40× oil immersion. Bone marrow smear — 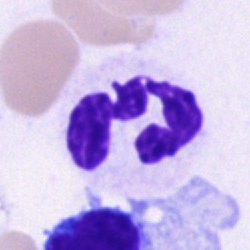 The cell shown is a segmented neutrophil.